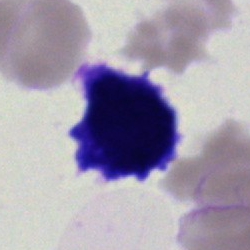

Cell: artifact.